Bone marrow smear:
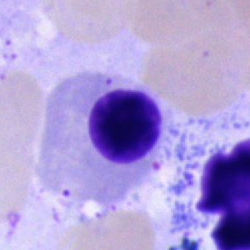 Specimen: bone marrow aspirate smear.
Cell type: normoblast.
Lineage: erythroid.